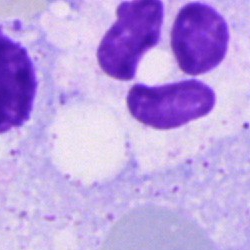 Impression → neutrophil (segmented).